Peripheral blood smear — 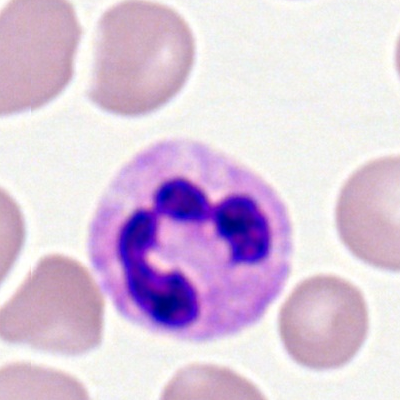Cell at the center identified as a neutrophil (segmented).